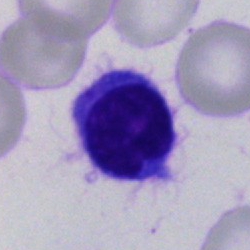{"cell_type": "lymphocyte", "lineage": "lymphoid"}